Pappenheim-stained · bone marrow aspirate smear:
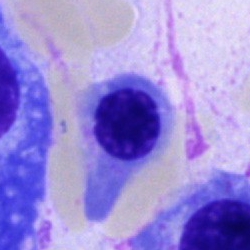 Nucleated red blood cell.